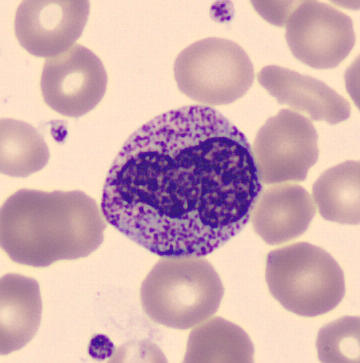
Cell type = metamyelocyte.

Preparation: Peripheral blood smear; imaged on a CellaVision DM96 analyser.